Brightfield microscopy, 40× oil immersion; bone marrow aspirate smear; May-Grünwald-Giemsa stain: 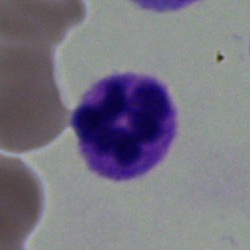 Morphological class = polymorphonuclear neutrophil.